Bone marrow aspirate smear
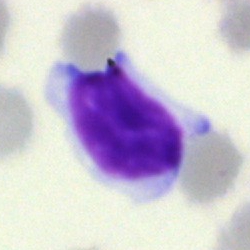Morphology consistent with a lymphocyte.